Brightfield, 40× oil-immersion objective. MGG-stained. Bone marrow smear: 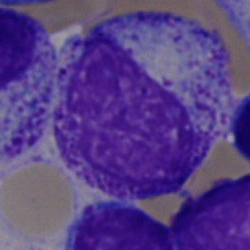Impression — promyelocyte.